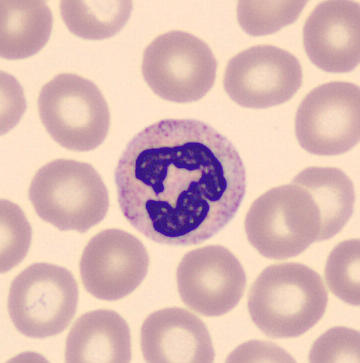Segmented neutrophil.